250 by 250 pixels · MGG-stained · bone marrow smear.
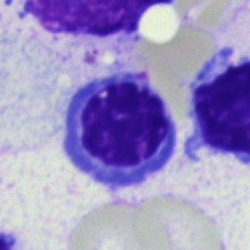Morphology consistent with a nucleated red blood cell.